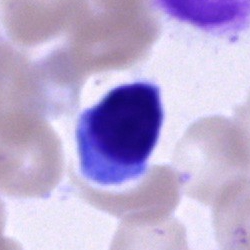

Q: What is the morphological classification of this cell?
A: This is an unidentifiable cell.